Bone marrow aspirate smear: 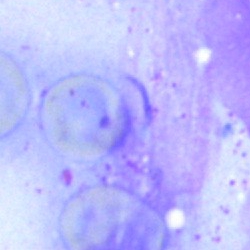
Cell at the center identified as an artefact.